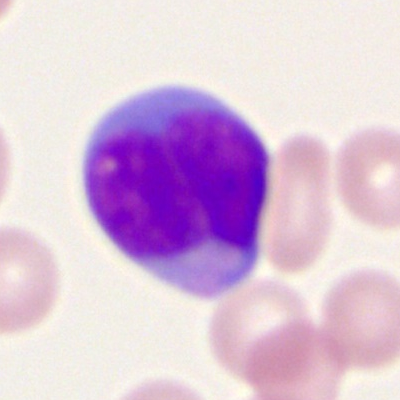 Impression → myeloid blast.